Bone marrow smear.
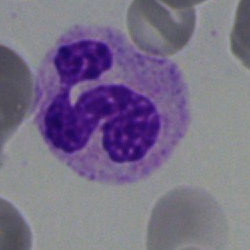

The cell shown is a polymorphonuclear neutrophil.